Bone marrow aspirate smear.
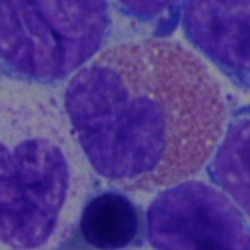
The cell type is eosinophil.